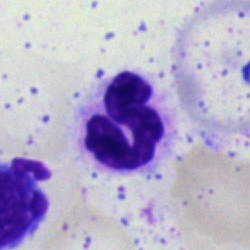
Q: What type of cell is this?
A: A segmented neutrophil.